Bone marrow aspirate smear — 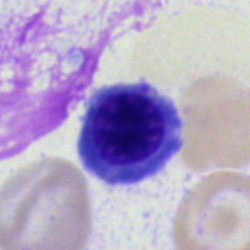 Morphology consistent with a nucleated red cell.